MGG-stained; peripheral blood film
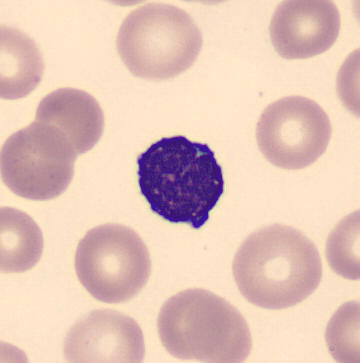

This is a lymphocyte.